40× objective, oil immersion · bone marrow aspirate smear.
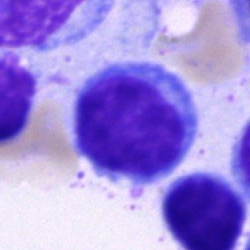 Cell = lymphocyte.